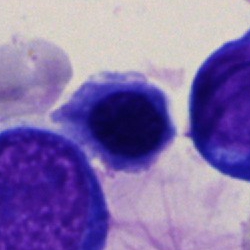

Morphology consistent with a normoblast.